Pappenheim-stained. Bone marrow smear — 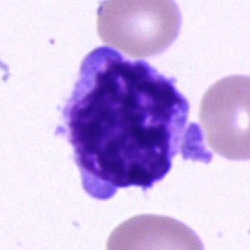 Showing an unidentifiable cell.